May-Grünwald-Giemsa stain. Bone marrow smear: 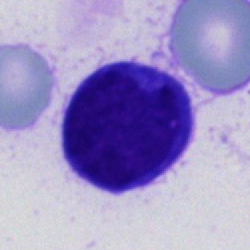 The morphological class is unidentifiable cell.